Bone marrow smear
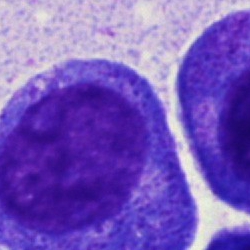Morphological class = promyelocyte.